Bone marrow smear: 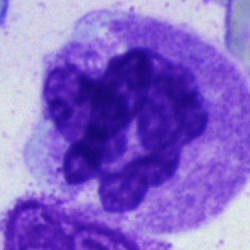This is a segmented neutrophil.